250 by 250 pixels; 40× objective, oil immersion; bone marrow aspirate smear.
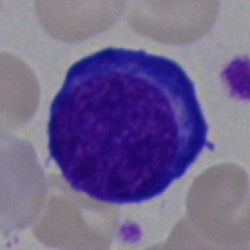
The cell is nucleated red blood cell.